Bone marrow aspirate smear: 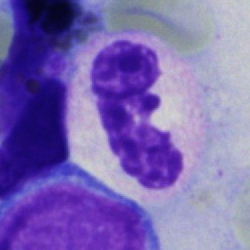

Q: What is the morphological classification of this cell?
A: This is a polymorphonuclear neutrophil.